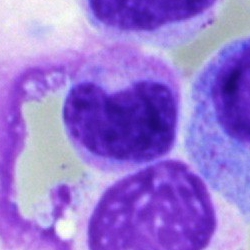 Morphology consistent with a metamyelocyte.